250 by 250 pixels · bone marrow aspirate smear · brightfield microscopy, 40× oil immersion:
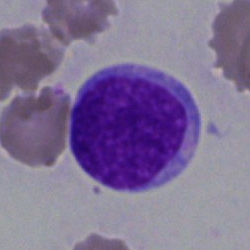
Classification: blast cell.